Bone marrow smear
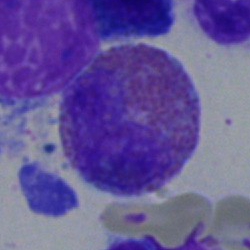

Morphological class = eosinophil.